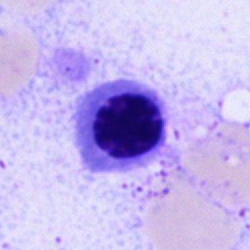 Specimen: bone marrow aspirate smear.
Morphological class: erythroblast.
Lineage: erythroid.